40× oil immersion; bone marrow smear; single-cell crop.
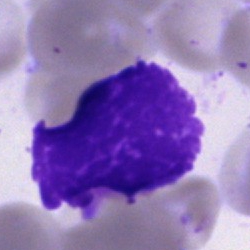
Q: What is shown here?
A: Artifact.